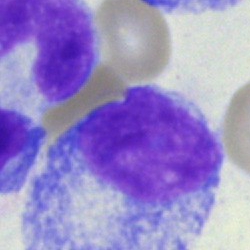
This is a promyelocyte.